Bone marrow aspirate smear
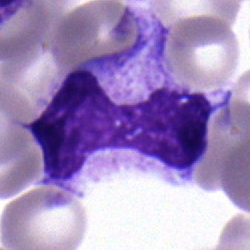Q: Identify the cell.
A: This is a band neutrophil.